Single-cell crop · bone marrow smear — 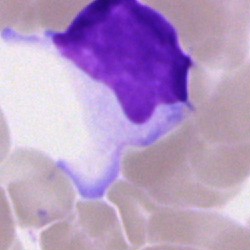
Q: What is shown here?
A: It is an artefact.